Bone marrow aspirate smear:
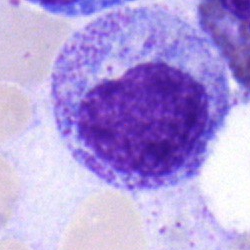

The classification is myelocyte.